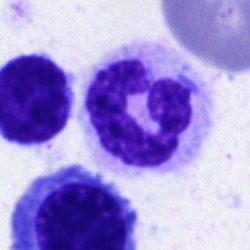
Showing a polymorphonuclear neutrophil.